Bone marrow smear. May-Grünwald-Giemsa stain. 40× objective, oil immersion — 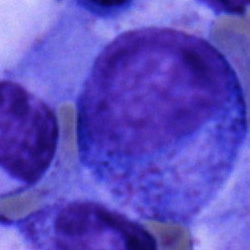

This is a progranulocyte.